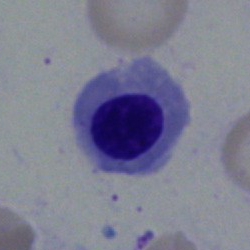Cell type = nucleated red cell.